Bone marrow smear.
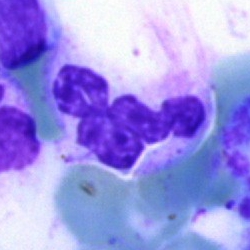 Showing a polymorphonuclear neutrophil.